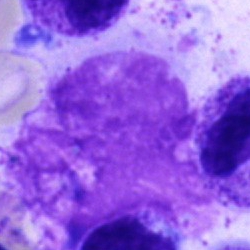

Specimen: bone marrow smear.
Classification: artifact.